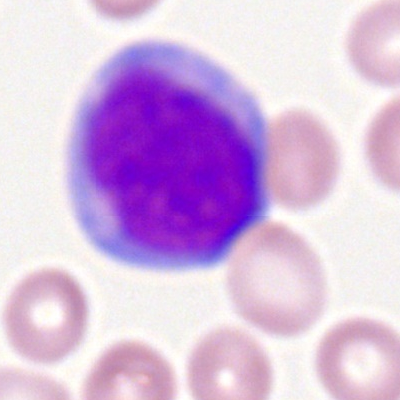

Morphological class — myeloblast.